Bone marrow aspirate smear. Pappenheim-stained
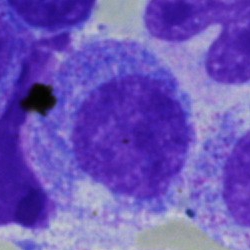Impression — promyelocyte.